Single-cell crop · 250×250 · bone marrow smear:
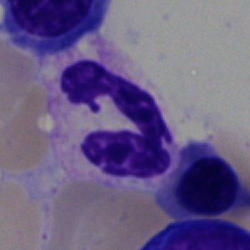 Q: What is shown here?
A: This is a neutrophil (segmented).